Bone marrow aspirate smear — 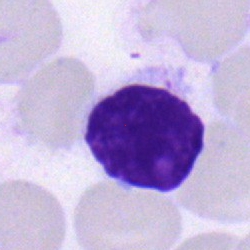

Lymphocyte.